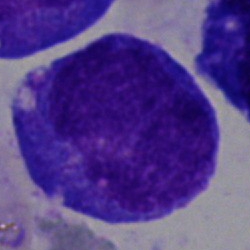 Cell at the center identified as a blast.